Bone marrow smear · cropped around one cell · MGG-stained
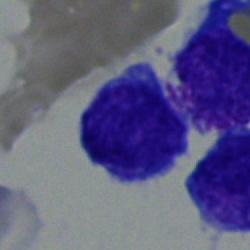

Q: What is shown here?
A: Blast.